250 by 250 pixels. Bone marrow smear. May-Grünwald-Giemsa/Pappenheim stain — 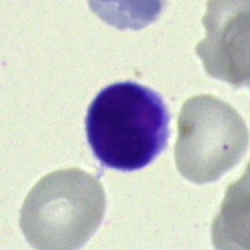 Morphological class: lymphocyte.